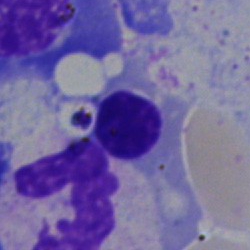

Bone marrow smear showing a neutrophil (segmented).